Bone marrow smear
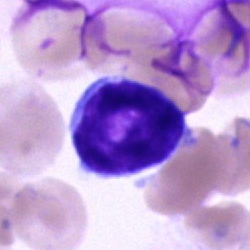

A lymphocyte.